40× oil immersion · bone marrow smear — 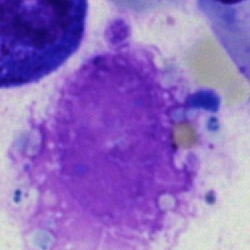 Morphology — artefact.